Bone marrow smear
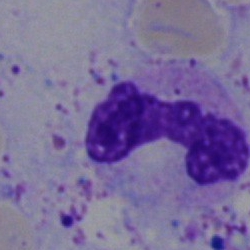Specimen: bone marrow aspirate smear.
Morphological class: segmented neutrophil.
Lineage: myeloid.